Bone marrow aspirate smear.
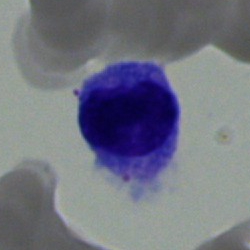This is a lymphocyte.